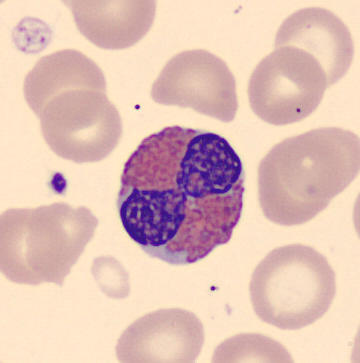 Cell at the center identified as an eosinophil.

Preparation: Peripheral blood film. CellaVision DM96. 360×363 px.